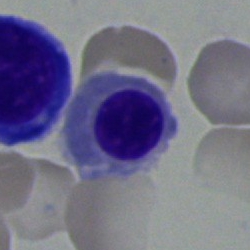

Q: What is shown here?
A: This is a nucleated red cell.